Bone marrow aspirate smear; field centered on one cell; Pappenheim-stained: 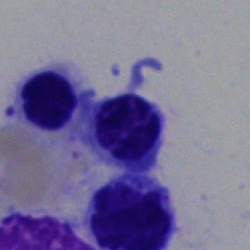

Q: What type of cell is this?
A: This is an erythroblast.